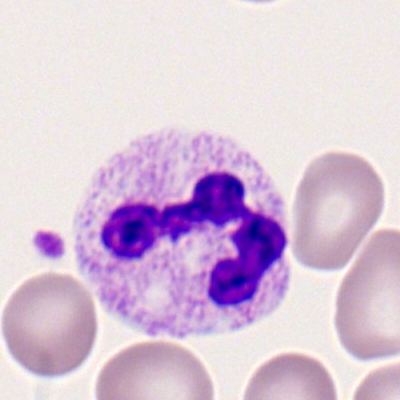Single-cell crop from a peripheral blood smear: segmented neutrophil.